Image size 250×250; 40× objective, oil immersion; bone marrow smear:
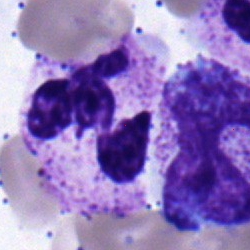Morphological class — segmented neutrophil.